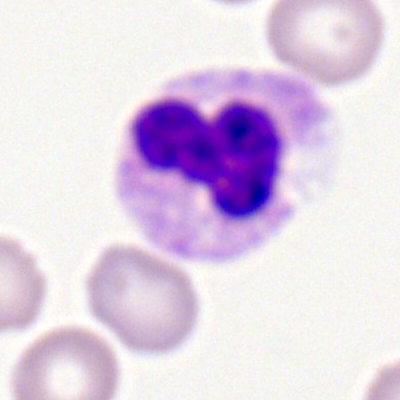
The classification is polymorphonuclear neutrophil.